Bone marrow aspirate smear.
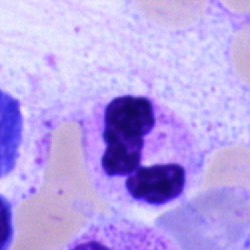

Cell — polymorphonuclear neutrophil.